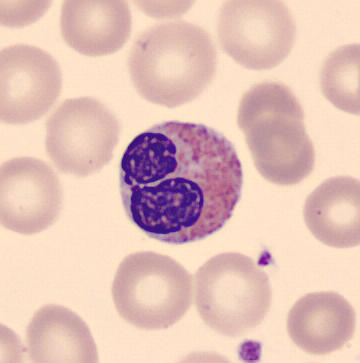 Image: Peripheral blood smear.
Showing an eosinophil.